Bone marrow aspirate smear; Pappenheim-stained:
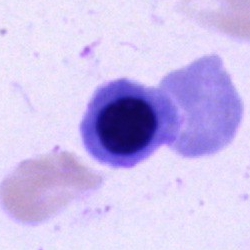
Cell type = normoblast.